May-Grünwald-Giemsa/Pappenheim stain; bone marrow aspirate smear.
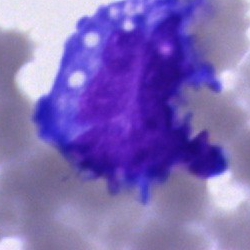Morphology — blast.